Bone marrow smear.
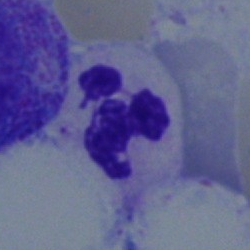

Q: What type of cell is this?
A: This is a neutrophil (segmented).